Bone marrow aspirate smear; single-cell crop.
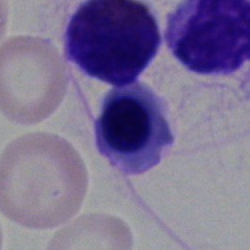
Erythroblast.